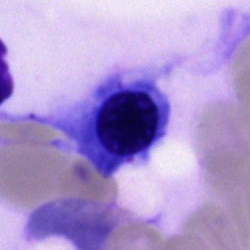Q: What is the morphological classification of this cell?
A: It is a nucleated red blood cell.